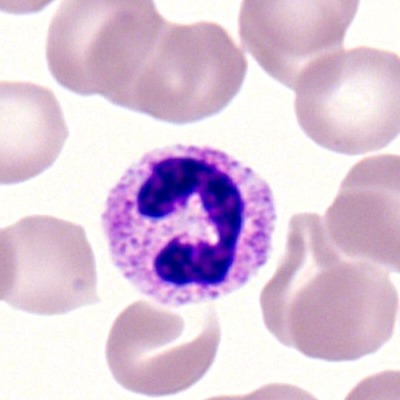
Classification: segmented neutrophil.